Bone marrow smear:
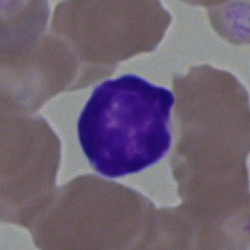The cell shown is a lymphocyte.